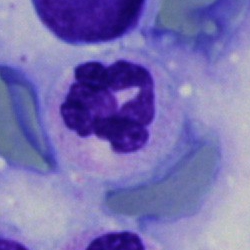

Showing a polymorphonuclear neutrophil.